250 by 250 pixels; bone marrow smear.
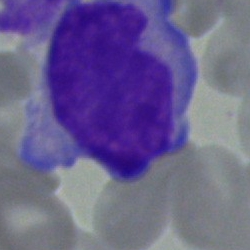{"cell_type": "blast"}